Cell of interest centered in the field · 100× oil immersion, 14.14 px/µm · peripheral blood smear:
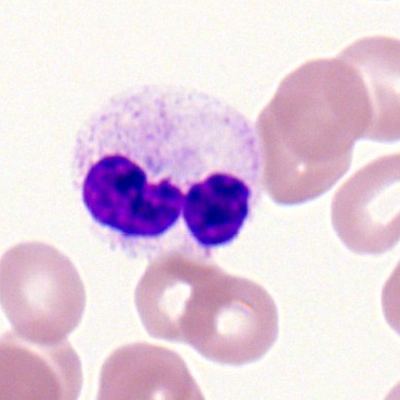 A neutrophil (segmented).